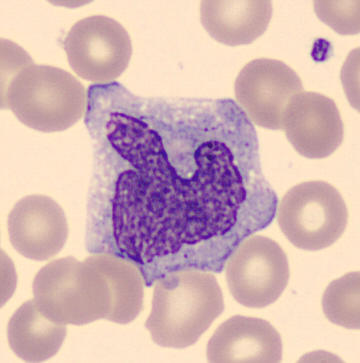Morphological class — monocyte.